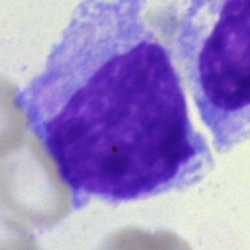Bone marrow smear showing a blast.